Bone marrow aspirate smear.
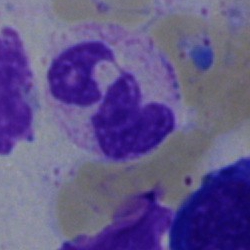 Segmented neutrophil.